Bone marrow smear · 40× objective, oil immersion.
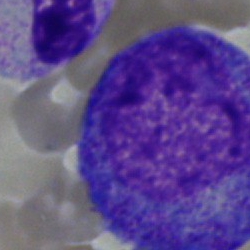 Specimen: bone marrow smear.
Cell: progranulocyte.